Peripheral blood smear; cropped around one cell.
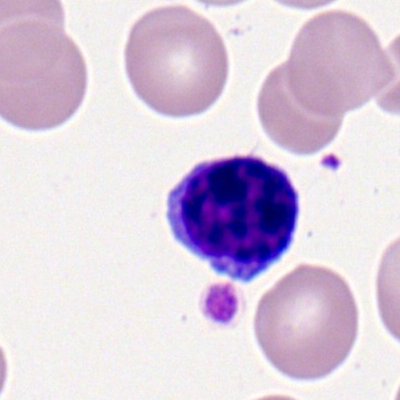

{"cell_type": "typical lymphocyte", "lineage": "lymphoid"}